Image size 250×250; bone marrow aspirate smear.
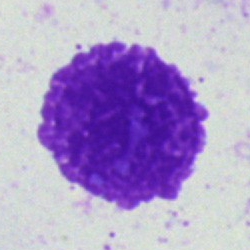
Q: What is shown here?
A: This is an artifact.